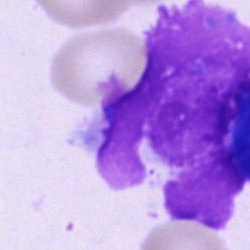
Q: What is shown here?
A: It is an artefact.